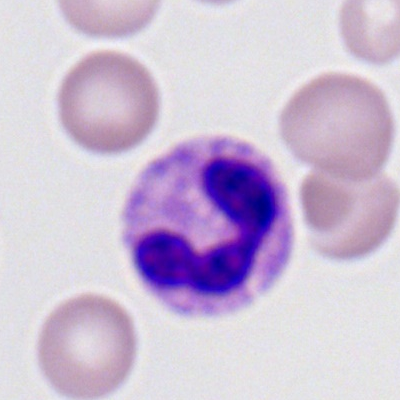

Q: What is the morphological classification of this cell?
A: This is a polymorphonuclear neutrophil.